Cell of interest centered in the field; bone marrow smear.
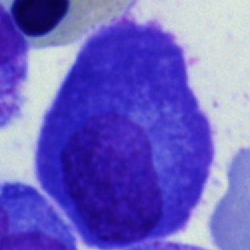 Q: What is the morphological classification of this cell?
A: A plasma cell.